Bone marrow smear. 40× oil immersion:
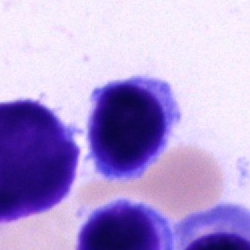Q: What is the morphological classification of this cell?
A: Lymphocyte.